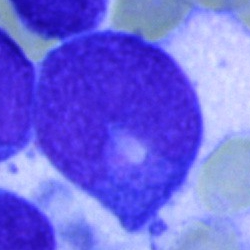
The cell shown is a blast.